Bone marrow aspirate smear.
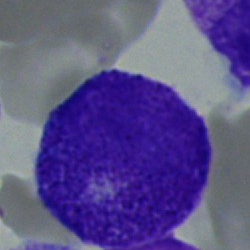
Morphological class — progranulocyte.